40× oil immersion · bone marrow smear: 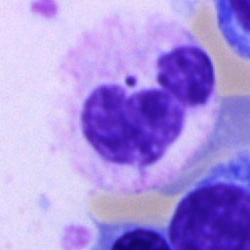
Impression — neutrophil (segmented).